Bone marrow smear. May-Grünwald-Giemsa stain.
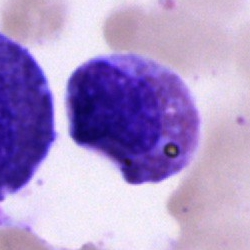{"cell_type": "eosinophilic granulocyte", "lineage": "myeloid"}